Bone marrow aspirate smear.
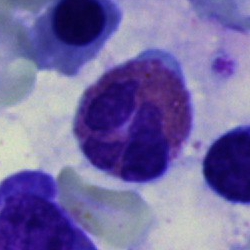{"cell_type": "eosinophil"}